Bone marrow smear · 40× oil immersion.
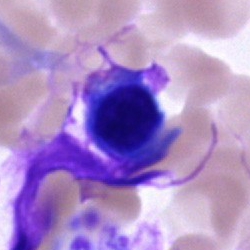 Normoblast.